Bone marrow smear.
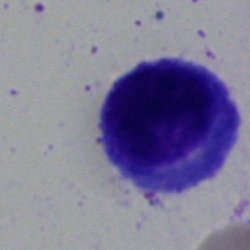
Morphological class — lymphocyte.